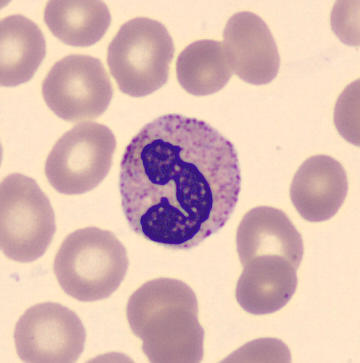
Specimen: peripheral blood film.
Morphological class: polymorphonuclear neutrophil.